Bone marrow smear — 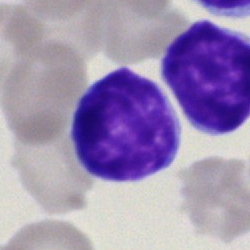
Impression — lymphocyte.